Bone marrow smear — 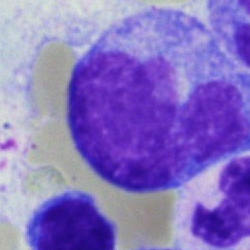
The classification is monocyte.